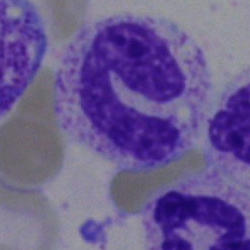

Specimen: bone marrow aspirate smear.
Morphological class: polymorphonuclear neutrophil.
Lineage: myeloid.